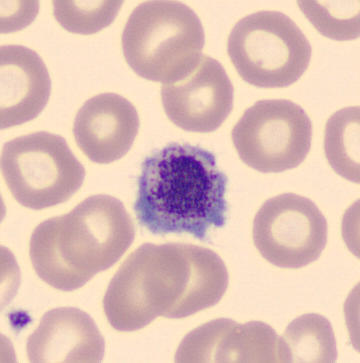This is a thrombocyte.

Peripheral blood smear.